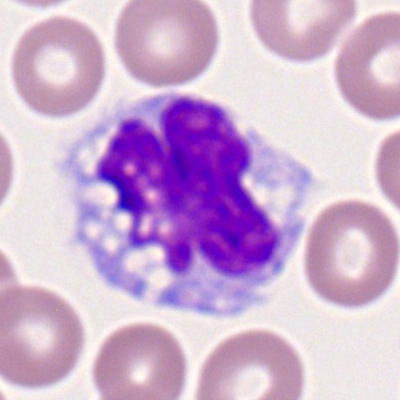
The cell is monocyte.